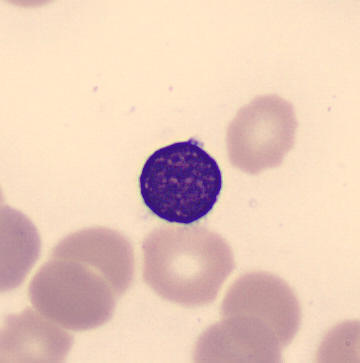 Peripheral blood film.
Classification: lymphocyte.